40× objective, oil immersion; bone marrow smear:
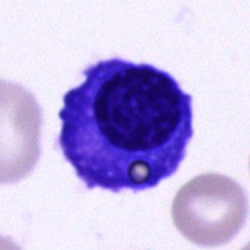Q: Identify the cell.
A: Plasmacyte.